Pappenheim-stained · image size 250×250 · bone marrow smear: 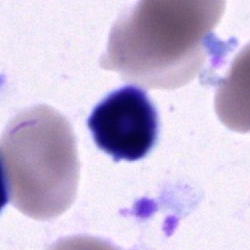 Impression → unidentifiable cell.